Bone marrow aspirate smear; May-Grünwald-Giemsa/Pappenheim stain:
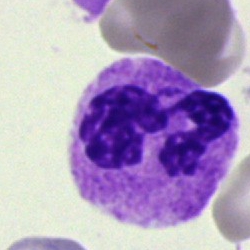 Morphological class — segmented neutrophil.